Bone marrow smear:
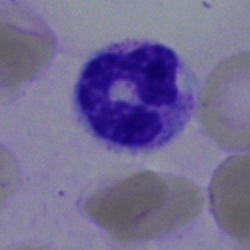Morphological class — neutrophil (band).